Bone marrow aspirate smear:
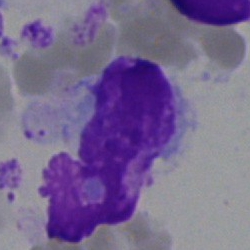

The cell shown is an artifact.